Bone marrow smear · brightfield, 40× oil-immersion objective — 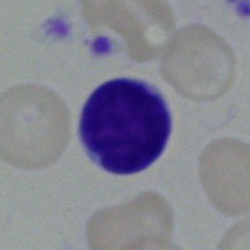

Cell at the center identified as a lymphocyte.